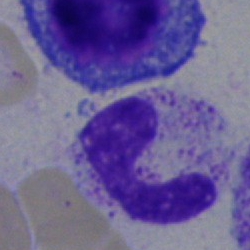Cell at the center identified as a segmented neutrophil.